Bone marrow smear; MGG-stained: 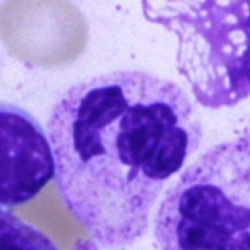 Polymorphonuclear neutrophil.